Bone marrow aspirate smear; 250×250 px: 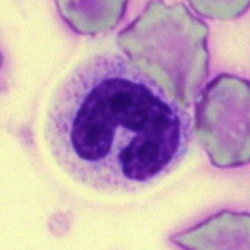
The morphological class is band neutrophil.